Bone marrow aspirate smear · Pappenheim-stained · cropped around one cell:
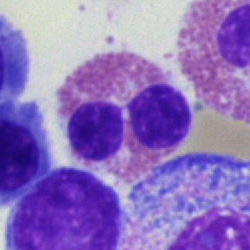
Morphological class = eosinophil.